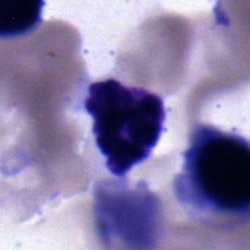
Specimen: bone marrow aspirate smear.
Cell type: polymorphonuclear neutrophil.